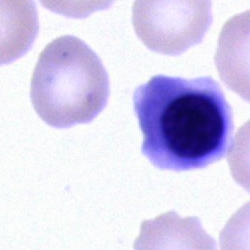
Single-cell crop from a bone marrow smear: nucleated red cell.